Bone marrow aspirate smear. Brightfield, 40× oil-immersion objective — 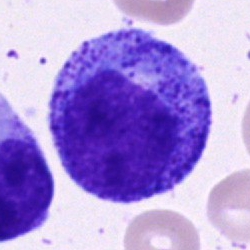

Q: What cell is this?
A: It is a progranulocyte.